Bone marrow smear: 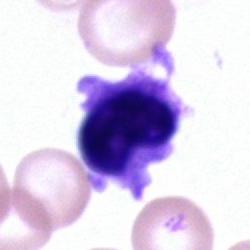

Morphology consistent with an artefact.